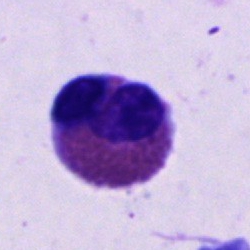

Q: What type of cell is this?
A: An eosinophil.